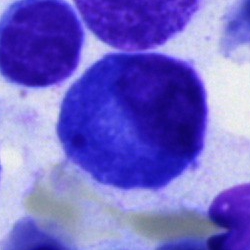Classification = plasmacyte.